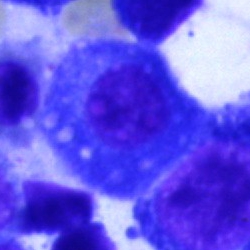

Bone marrow aspirate smear, cell at the center — plasma cell.